May-Grünwald-Giemsa/Pappenheim stain; bone marrow aspirate smear:
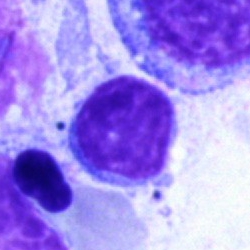 Morphological class: lymphocyte.